Image size 400×400. Peripheral blood film. Romanowsky-type stain: 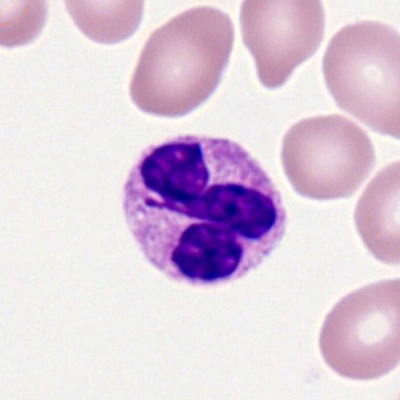
Cell at the center identified as a segmented neutrophil.